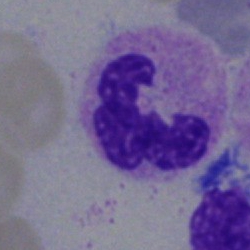
Single-cell crop from a bone marrow smear: polymorphonuclear neutrophil.